Bone marrow smear: 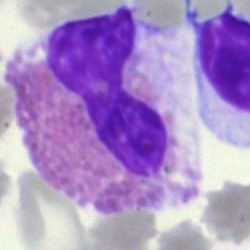
This is an eosinophil.